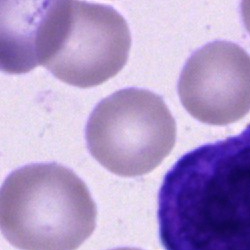 Cell type: unidentifiable cell.